Bone marrow smear.
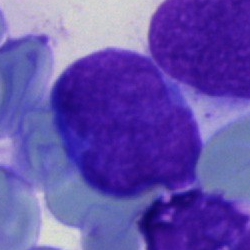Morphology — blast.